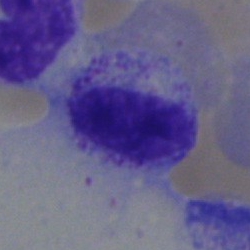

This is a myelocyte.